Image size 400×400 · peripheral blood smear:
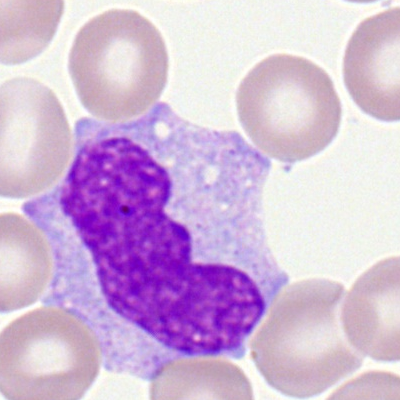
Q: Identify the cell.
A: It is a monocyte.